Bone marrow aspirate smear — 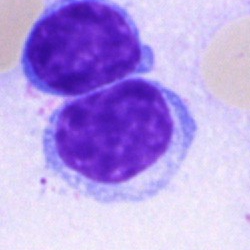A lymphocyte.